40× oil immersion. MGG-stained. Bone marrow aspirate smear — 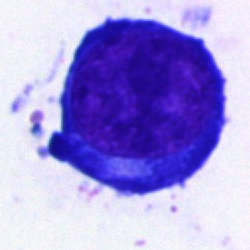
Impression — erythroblast.